Peripheral blood film: 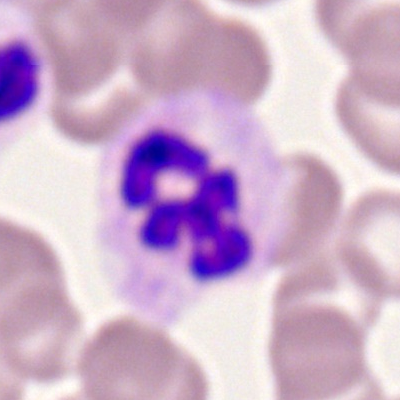
Q: What type of cell is this?
A: This is a segmented neutrophil.